Bone marrow smear:
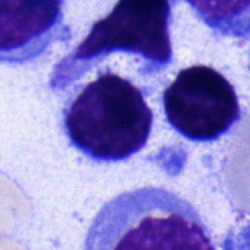 Q: What is the morphological classification of this cell?
A: A lymphocyte.